Cropped around one cell; bone marrow smear — 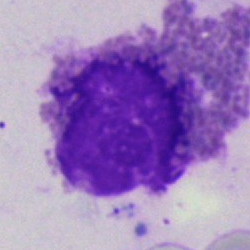Artifact.